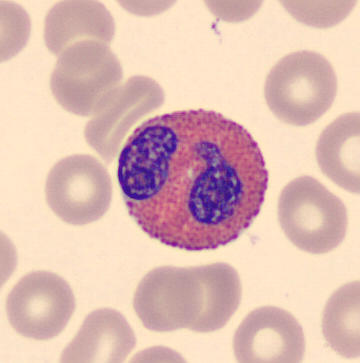

360×363 px. May-Grünwald-Giemsa-stained. Peripheral blood smear.
This is an eosinophilic granulocyte.